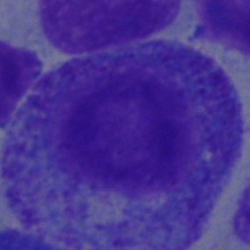

Showing a promyelocyte.